Bone marrow aspirate smear.
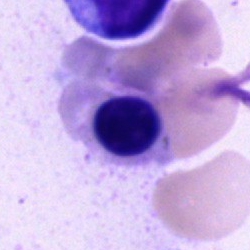
A normoblast.